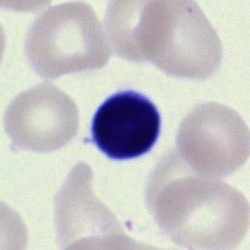 Cell at the center identified as a lymphocyte.